250×250 px · single-cell crop · bone marrow aspirate smear.
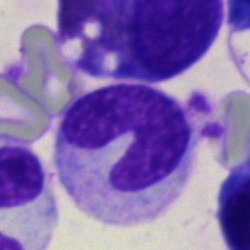

Morphology — band neutrophil.